Bone marrow aspirate smear
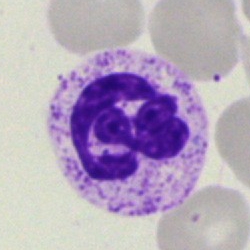
Cell — polymorphonuclear neutrophil.